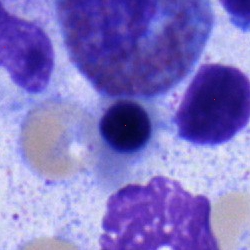

{"cell_type": "nucleated red cell"}